Peripheral blood smear
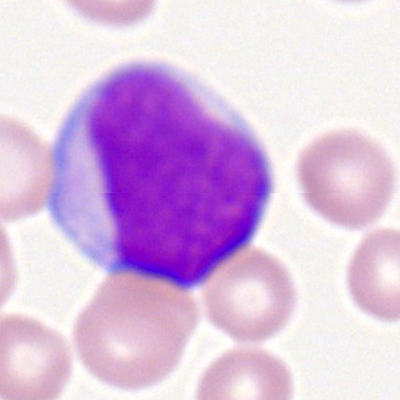This is a myeloid blast.